Bone marrow smear.
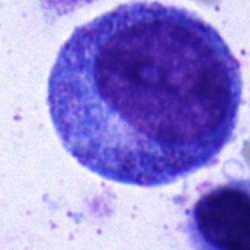

Cell type — progranulocyte.